Bone marrow smear · image size 250×250: 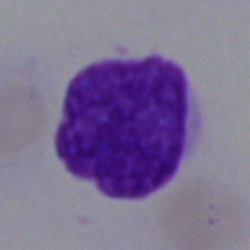
Classification — artifact.